250×250 px · bone marrow smear · MGG-stained.
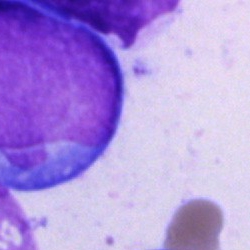

Cell — blast cell.